Cell of interest centered in the field · bone marrow aspirate smear.
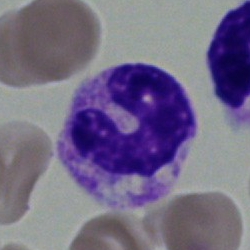
Cell at the center identified as a band neutrophil.